Bone marrow smear; May-Grünwald-Giemsa stain
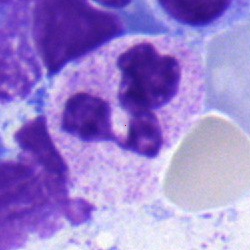 {"cell_type": "neutrophil (segmented)", "lineage": "myeloid"}